Bone marrow aspirate smear.
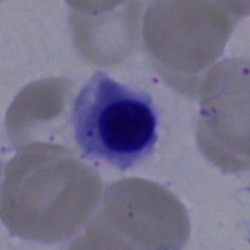Showing a normoblast.